Bone marrow smear
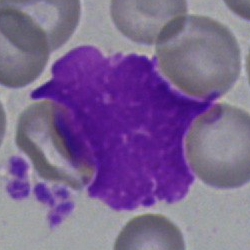
Q: What type of cell is this?
A: It is a lymphocyte.